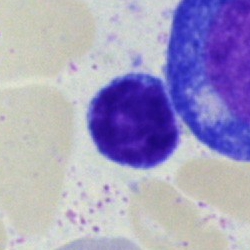

A lymphocyte on a bone marrow smear.